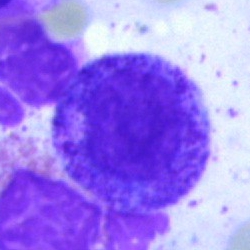

Cell type: myelocyte.